Bone marrow aspirate smear: 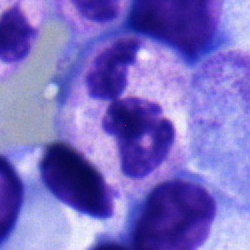The cell shown is a segmented neutrophil.